Bone marrow smear:
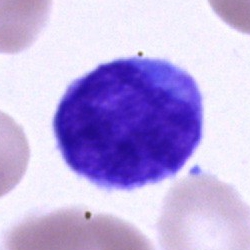 A blast cell.